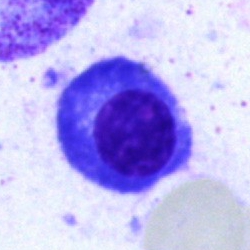Classification = plasmacyte.